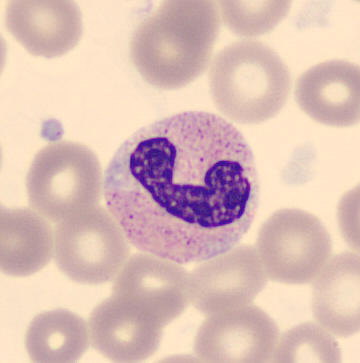 Preparation: May-Grünwald-Giemsa-stained; 360 by 363 pixels.
Specimen: peripheral blood film.
Cell: neutrophil (band).